Field centered on one cell; bone marrow smear.
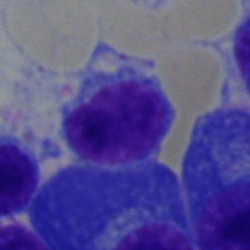

The classification is lymphocyte.